Bone marrow smear — 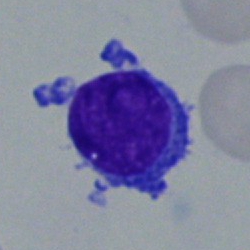Morphological class = lymphocyte.